Peripheral blood film. 100× objective, oil immersion. Cell of interest centered in the field:
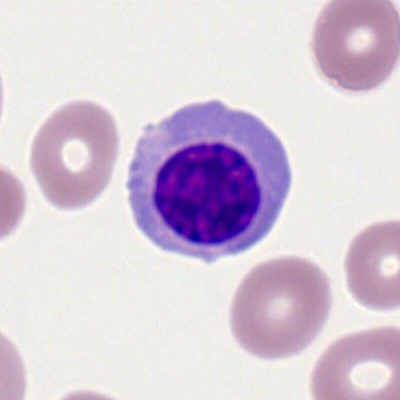 Morphology consistent with a nucleated red blood cell.